Bone marrow smear: 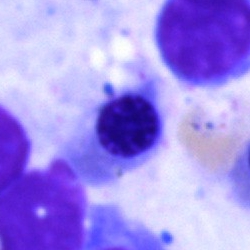

Q: What is shown here?
A: It is an erythroblast.